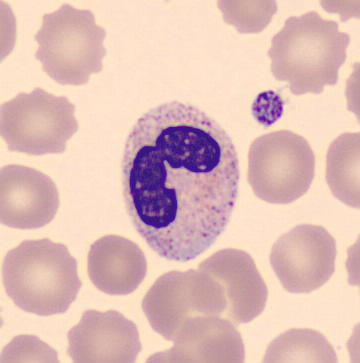

Classification — band-form neutrophil. Acquisition: Peripheral blood film; MGG stain.